Bone marrow smear; cell of interest centered in the field
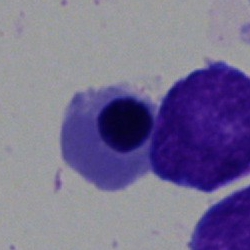Nucleated red blood cell.